Cell of interest centered in the field. Peripheral blood smear. 400×400 px.
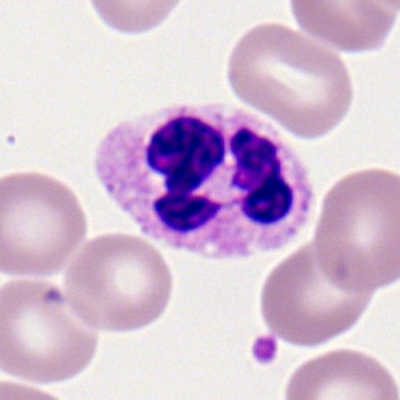

A polymorphonuclear neutrophil.